Cell of interest centered in the field. Bone marrow smear. MGG-stained
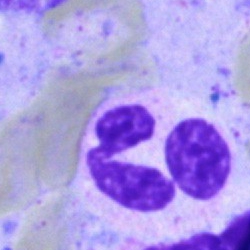
Q: What cell is this?
A: Segmented neutrophil.